Bone marrow smear. Brightfield microscopy, 40× oil immersion
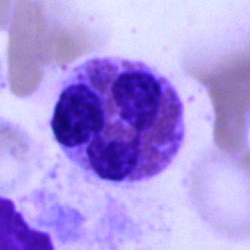 Morphological class — eosinophilic granulocyte.